Bone marrow aspirate smear — 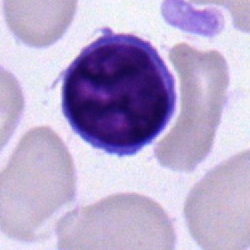
Q: What is shown here?
A: Lymphocyte.